Bone marrow aspirate smear. MGG-stained:
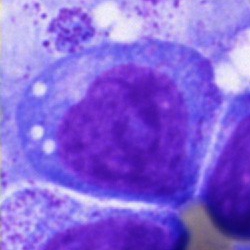Q: What type of cell is this?
A: This is a blast cell.